Brightfield microscopy, 40× oil immersion; bone marrow smear — 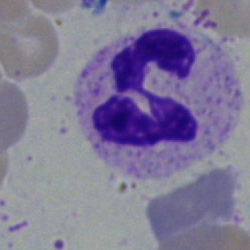
Cell type — neutrophil (segmented).